Bone marrow smear — 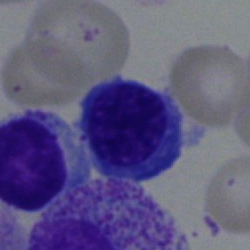Showing a lymphocyte.